Bone marrow aspirate smear:
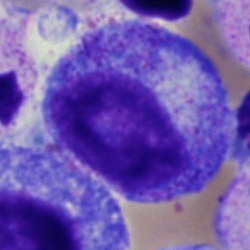 Morphology → promyelocyte.